Peripheral blood smear
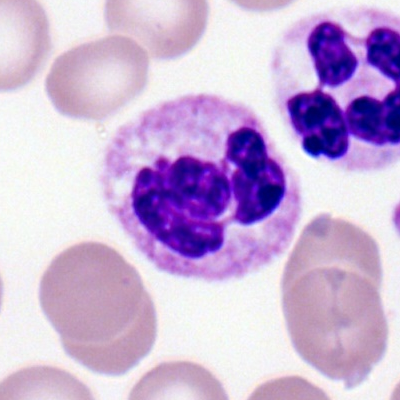

Cell at the center identified as a polymorphonuclear neutrophil.